Bone marrow aspirate smear. Image size 250×250. Brightfield microscopy, 40× oil immersion
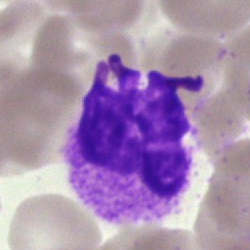
The cell is polymorphonuclear neutrophil.